Bone marrow aspirate smear · single-cell crop · brightfield, 40× oil-immersion objective
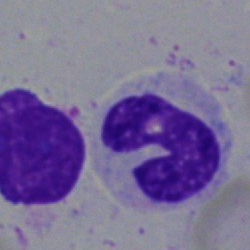 Neutrophil (band).